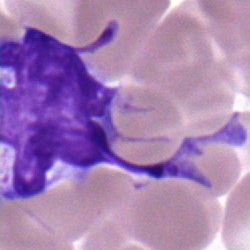Classification — monocyte.